Bone marrow smear · brightfield microscopy, 40× oil immersion · May-Grünwald-Giemsa stain.
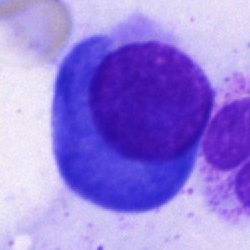
Morphological class: plasmacyte.